Brightfield microscopy, 40× oil immersion; bone marrow aspirate smear: 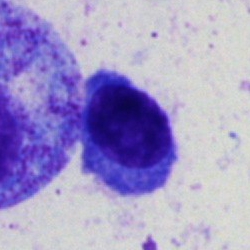

Q: What is shown here?
A: Plasmacyte.